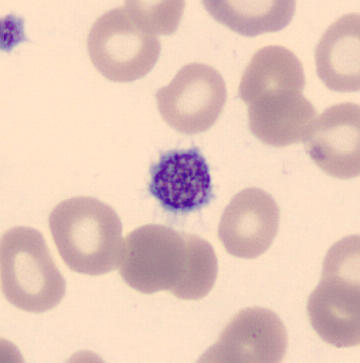

Peripheral blood smear showing a platelet.